Bone marrow aspirate smear:
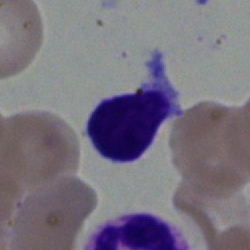Specimen: bone marrow aspirate smear.
Cell: lymphocyte.